Bone marrow aspirate smear · 40× objective, oil immersion.
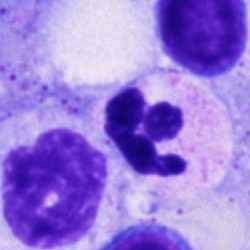Morphology — neutrophil (segmented).